Peripheral blood smear.
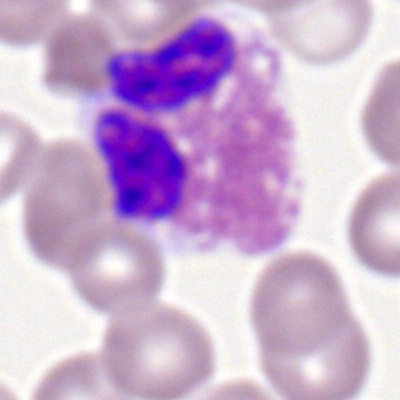

Classification — eosinophil.